Bone marrow smear:
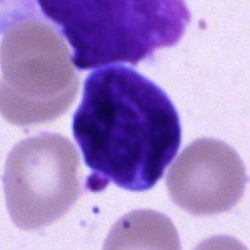Specimen: bone marrow aspirate smear.
Morphological class: lymphocyte.